May-Grünwald-Giemsa/Pappenheim stain. Single-cell crop. Bone marrow aspirate smear.
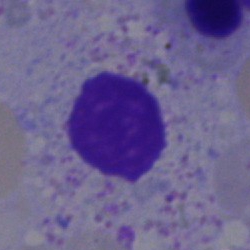Q: What cell is this?
A: This is a lymphocyte.